Bone marrow aspirate smear: 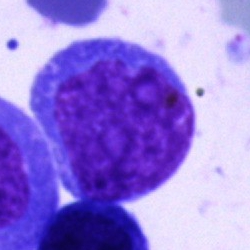The cell type is blast.